Bone marrow aspirate smear:
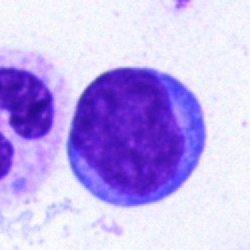 Morphology → lymphocyte.